Bone marrow smear · cropped around one cell:
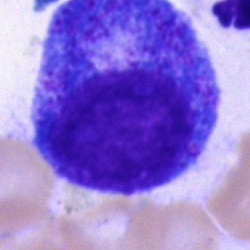

Specimen: bone marrow smear.
Classification: promyelocyte.